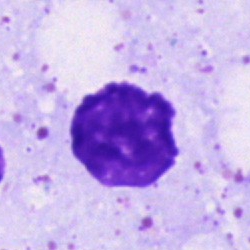Specimen: bone marrow aspirate smear.
Cell type: artefact.